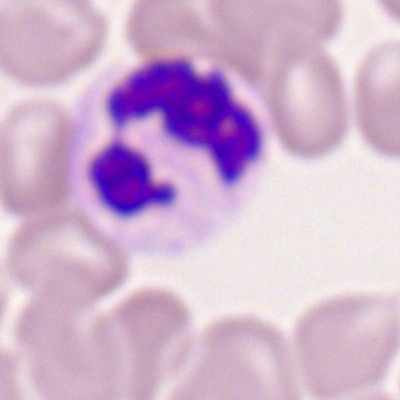

Showing a neutrophil (segmented).